Cell of interest centered in the field · bone marrow smear · image size 250×250:
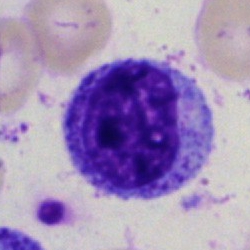

{"cell_type": "myelocyte"}